Peripheral blood smear. Imaged on a CellaVision DM96 analyser — 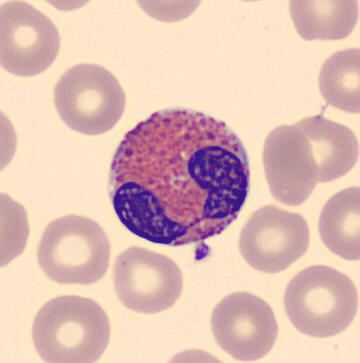

The cell type is eosinophil.